Bone marrow smear
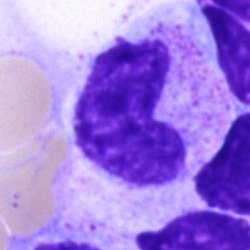

Q: What type of cell is this?
A: It is a metamyelocyte.